Bone marrow aspirate smear — 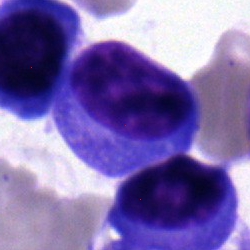Q: What is the morphological classification of this cell?
A: Plasmacyte.